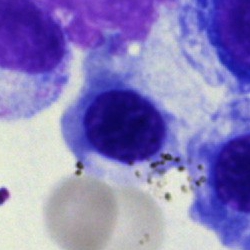
The cell type is erythroblast.